Bone marrow aspirate smear — 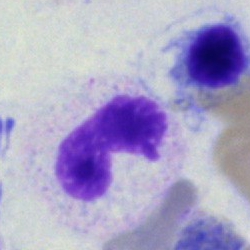 Morphology — segmented neutrophil.